Bone marrow smear; 250 by 250 pixels — 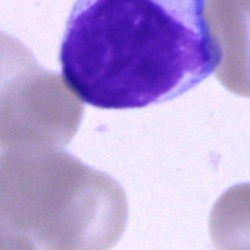
This is a lymphocyte.